MGG-stained · bone marrow smear
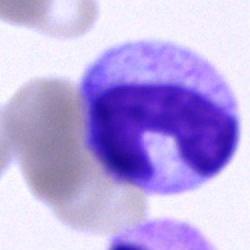 Cell: neutrophil (band).